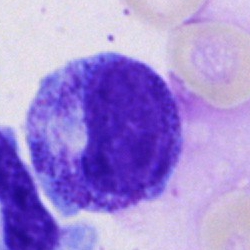

Morphology — progranulocyte.